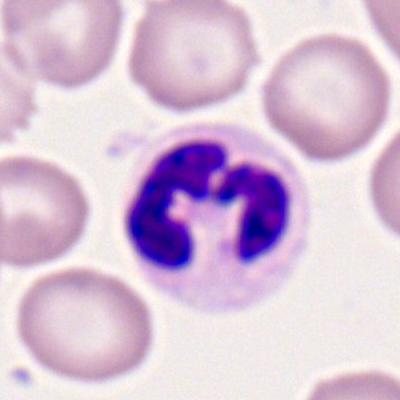

Specimen: peripheral blood film.
Cell: neutrophil (segmented).